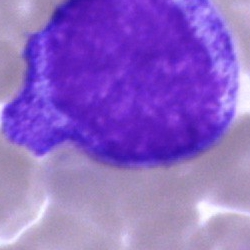 The cell shown is a progranulocyte.